Bone marrow aspirate smear:
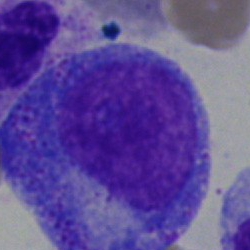 Q: What is shown here?
A: A promyelocyte.